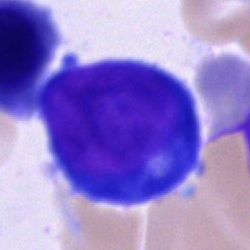
This is a proerythroblast.